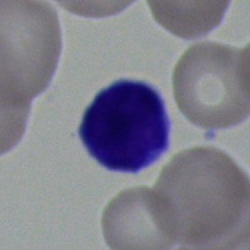
Specimen: bone marrow smear.
Classification: lymphocyte.
Lineage: lymphoid.